Bone marrow smear
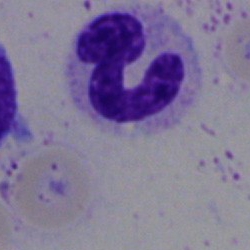
Specimen: bone marrow smear.
Classification: polymorphonuclear neutrophil.
Lineage: myeloid.